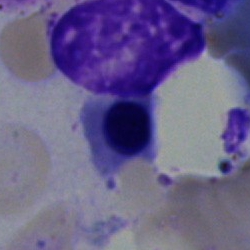
Morphology — nucleated red blood cell.